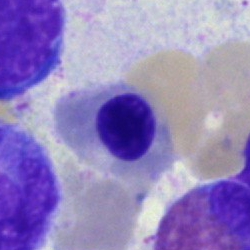The cell is erythroblast.